Bone marrow aspirate smear
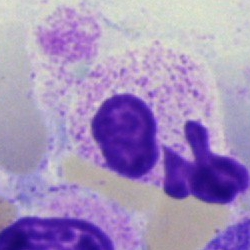

This is a polymorphonuclear neutrophil.